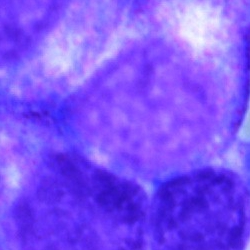
Specimen: bone marrow aspirate smear.
Cell type: myelocyte.
Lineage: myeloid.